Brightfield, 40× oil-immersion objective · May-Grünwald-Giemsa/Pappenheim stain · bone marrow aspirate smear:
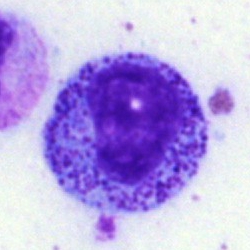
The morphological class is myelocyte.